Bone marrow aspirate smear:
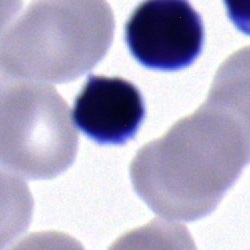Impression → lymphocyte.